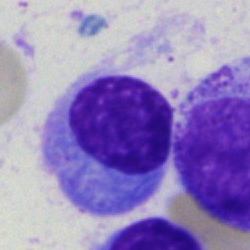
This is a plasmacyte.